Bone marrow aspirate smear; 250×250
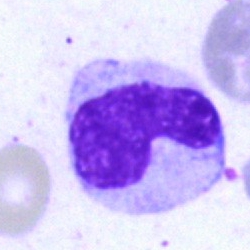 Morphology → band-form neutrophil.